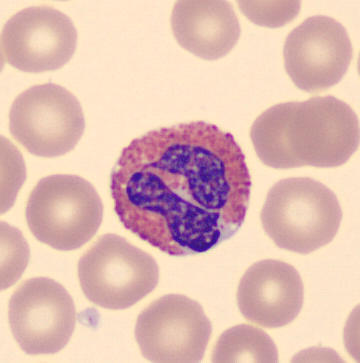

Peripheral blood smear. 360 by 363 pixels.

Q: What type of cell is this?
A: Eosinophil.